Bone marrow smear. May-Grünwald-Giemsa/Pappenheim stain — 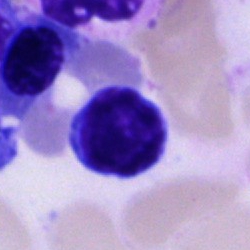

Q: Which cell type is shown here?
A: This is a lymphocyte.